May-Grünwald-Giemsa stain; 250 by 250 pixels; bone marrow smear: 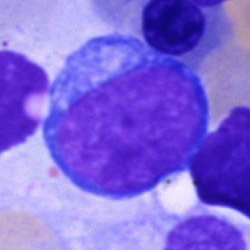

Specimen: bone marrow aspirate smear.
Classification: blast.